Bone marrow aspirate smear:
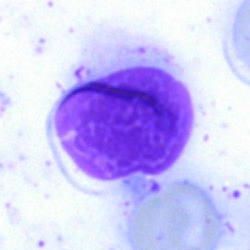

Showing an unidentifiable cell.